Bone marrow aspirate smear: 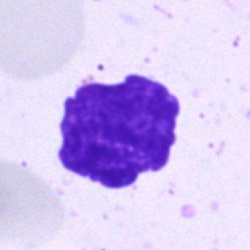 {"cell_type": "artifact"}